Bone marrow smear.
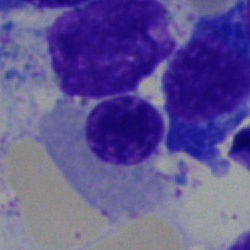

Specimen: bone marrow smear.
Cell: nucleated red blood cell.